Peripheral blood smear. Cell of interest centered in the field.
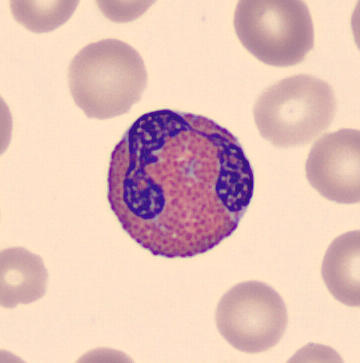 The cell type is eosinophil.